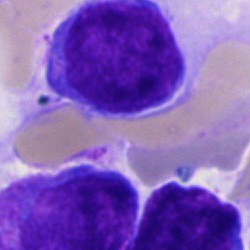

Showing a blast.